Bone marrow smear:
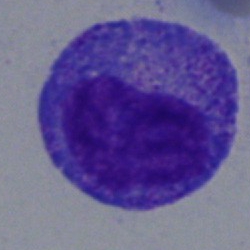
A progranulocyte.